Bone marrow smear: 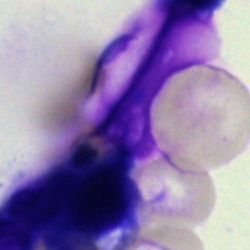 Morphology consistent with an artifact.